Bone marrow smear. 250 by 250 pixels. Cell of interest centered in the field — 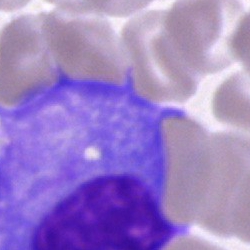

Q: Which cell type is shown here?
A: Plasma cell.